250×250 px; bone marrow smear.
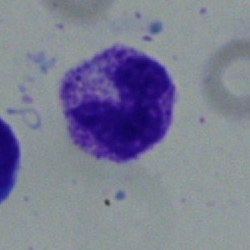
Specimen: bone marrow smear.
Classification: polymorphonuclear neutrophil.
Lineage: myeloid.